Bone marrow smear. Brightfield microscopy, 40× oil immersion — 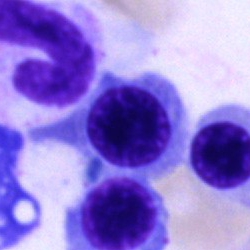{"cell_type": "nucleated red blood cell", "lineage": "erythroid"}